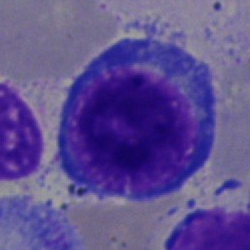
Specimen: bone marrow smear.
Morphological class: pronormoblast.